Bone marrow smear · MGG-stained · image size 250×250: 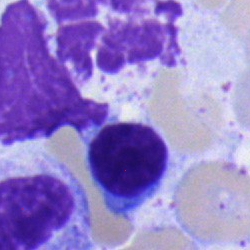 Cell at the center identified as a lymphocyte.